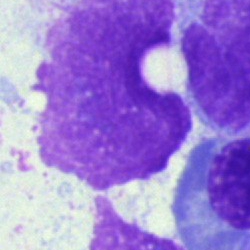Morphology → artefact.